Bone marrow aspirate smear.
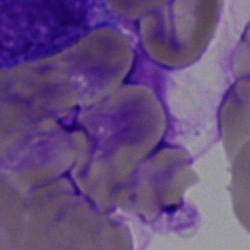

Cell at the center identified as an artifact.